May-Grünwald-Giemsa stain; bone marrow aspirate smear:
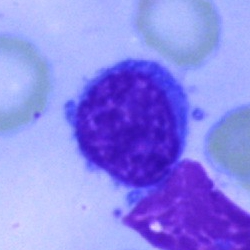

Impression → normoblast.